250 by 250 pixels · single-cell crop · bone marrow aspirate smear:
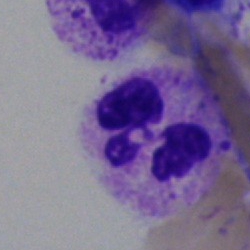

Cell type = segmented neutrophil.